Bone marrow smear — 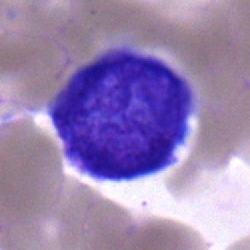
The cell shown is a blast.